Field centered on one cell; bone marrow aspirate smear.
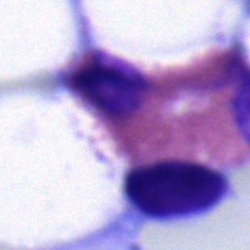
The morphological class is eosinophilic granulocyte.